Bone marrow smear; May-Grünwald-Giemsa/Pappenheim stain; image size 250×250
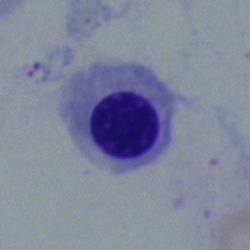
Cell — erythroblast.